Bone marrow smear:
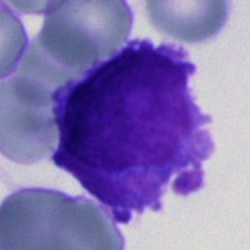
Morphology consistent with a blast.